Peripheral blood smear:
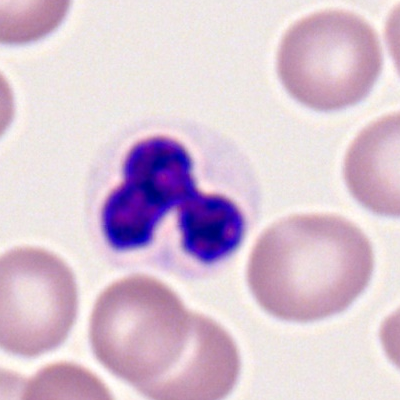 {"cell_type": "neutrophil (segmented)"}